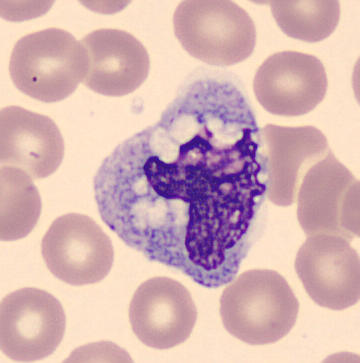
Q: What is this?
A: Monocyte.